Single-cell crop · peripheral blood film · 400 by 400 pixels — 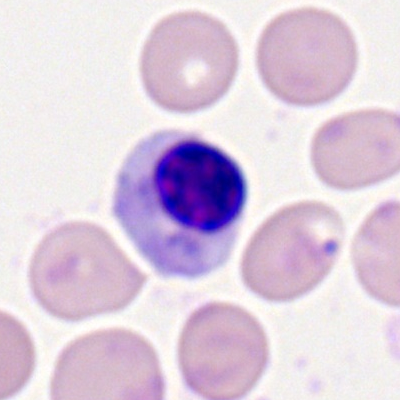

The morphological class is normoblast.